May-Grünwald-Giemsa/Pappenheim stain · bone marrow aspirate smear — 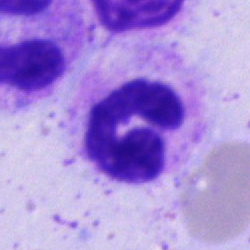 Specimen: bone marrow aspirate smear.
Classification: polymorphonuclear neutrophil.
Lineage: myeloid.